250 by 250 pixels · bone marrow aspirate smear.
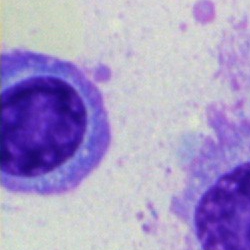
Q: Identify the cell.
A: A plasmacyte.